Bone marrow aspirate smear · field centered on one cell.
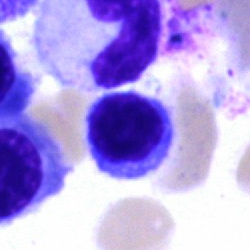
This is an artifact.